Bone marrow aspirate smear. Pappenheim-stained. Single-cell crop: 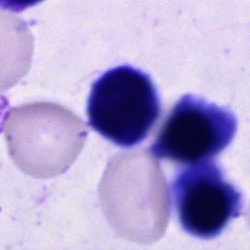 Q: Identify the cell.
A: This is an unidentifiable cell.